Bone marrow smear:
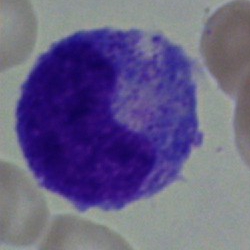Morphology — metamyelocyte.